MGG-stained. Bone marrow aspirate smear
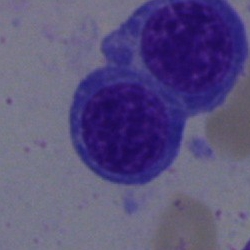

Morphological class — erythroblast.